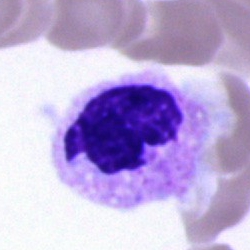 Q: What is shown here?
A: A neutrophil (segmented).